Bone marrow aspirate smear:
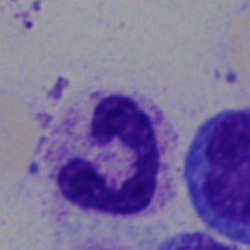{"cell_type": "polymorphonuclear neutrophil"}